Bone marrow smear; cell of interest centered in the field; MGG-stained
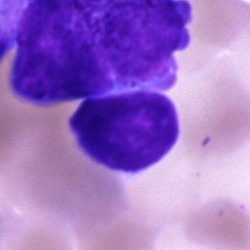
The cell shown is an artefact.